Bone marrow smear — 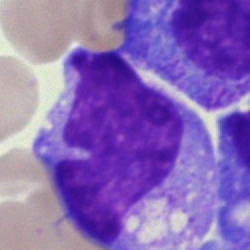
The classification is monocyte.